MGG-stained · 250 by 250 pixels · bone marrow smear — 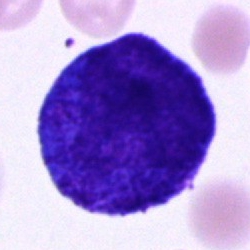
The cell shown is a promyelocyte.